Bone marrow smear.
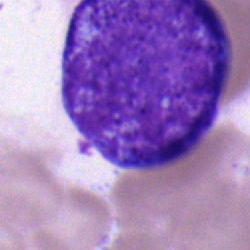

Showing a blast cell.